Bone marrow smear. 250 by 250 pixels. Cell of interest centered in the field: 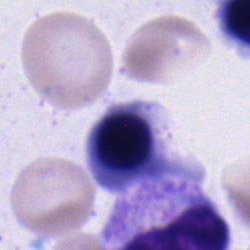Q: What is the morphological classification of this cell?
A: This is a nucleated red cell.